250 by 250 pixels; bone marrow aspirate smear — 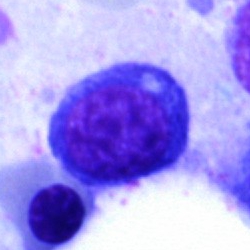

Morphology consistent with a nucleated red blood cell.